Image size 250×250. 40× oil immersion. Bone marrow aspirate smear:
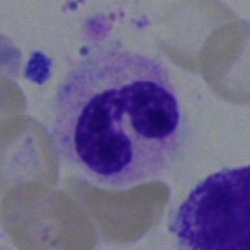Showing a neutrophil (segmented).